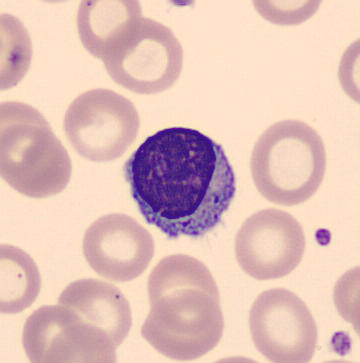Peripheral blood smear.
This is a lymphocyte.